Field centered on one cell. Bone marrow aspirate smear.
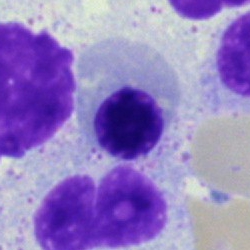
Morphological class = nucleated red cell.